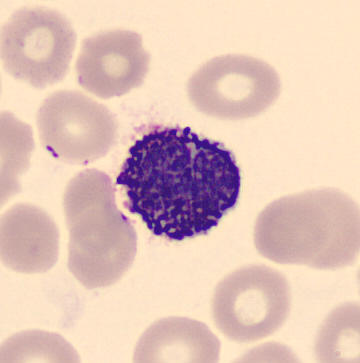
Morphology consistent with a basophilic granulocyte. Image: Cell of interest centered in the field. Peripheral blood film.